Single-cell crop. MGG-stained. Bone marrow smear — 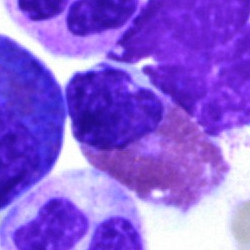 {"cell_type": "eosinophilic granulocyte"}